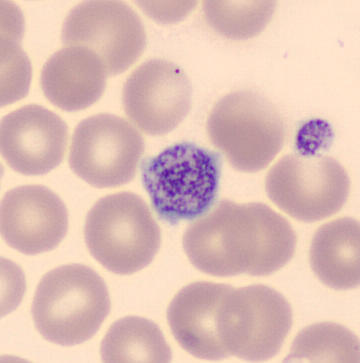A platelet.

Peripheral blood film.